Bone marrow aspirate smear; single-cell crop; 250×250 px — 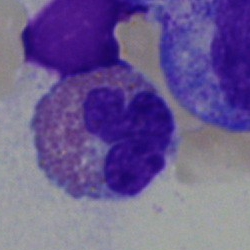Classification = eosinophil.